Bone marrow aspirate smear — 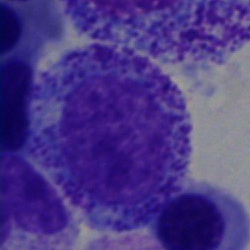The cell shown is a progranulocyte.